Bone marrow aspirate smear; May-Grünwald-Giemsa stain:
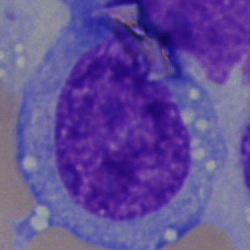

Showing a blast.